Bone marrow smear. MGG-stained
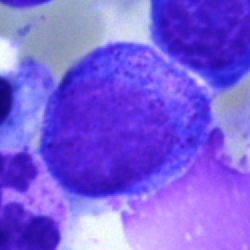

Q: Identify the cell.
A: A progranulocyte.